Bone marrow smear
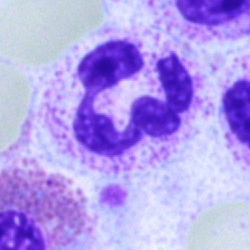Cell = neutrophil (segmented).